MGG-stained · bone marrow aspirate smear
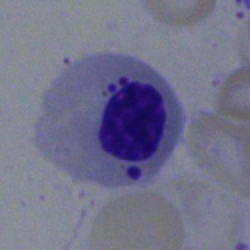 Impression — erythroblast.